Bone marrow smear · MGG-stained · 40× objective, oil immersion.
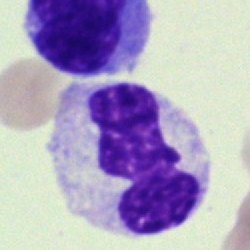

{"cell_type": "polymorphonuclear neutrophil", "lineage": "myeloid"}